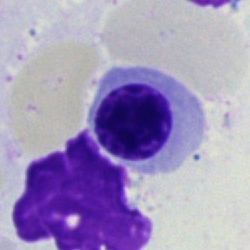

Bone marrow smear showing a nucleated red blood cell.